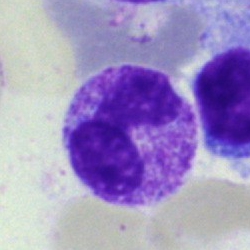 The cell shown is a segmented neutrophil.